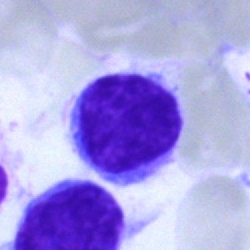Classification: lymphocyte.